Peripheral blood film. M8 digital microscope (Precipoint), 100× oil immersion. 400 by 400 pixels: 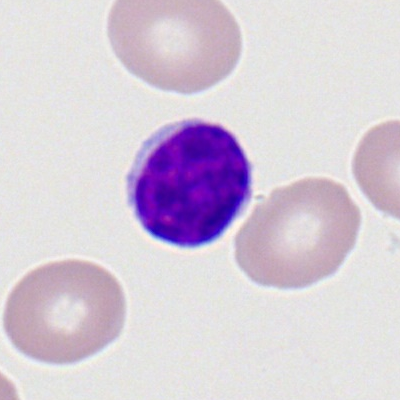
Morphology → lymphocyte.